Bone marrow smear; 40× oil immersion — 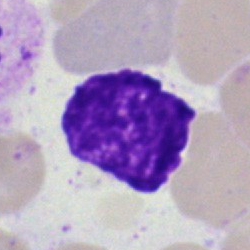

Showing an artefact.